40× objective, oil immersion · bone marrow smear
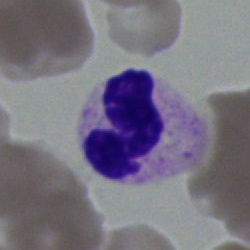

Specimen: bone marrow smear.
Morphological class: segmented neutrophil.
Lineage: myeloid.